40× oil immersion · bone marrow smear — 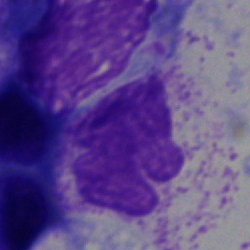

Impression → artifact.